Bone marrow smear; field centered on one cell.
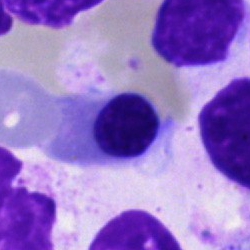

Q: What cell is this?
A: Nucleated red blood cell.